Bone marrow smear. 40× objective, oil immersion. Field centered on one cell: 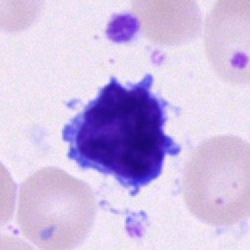
This is a lymphocyte.